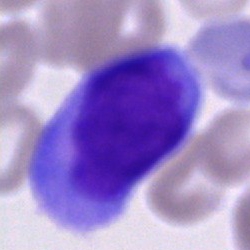Q: What type of cell is this?
A: This is an unidentifiable cell.